40× oil immersion · bone marrow smear:
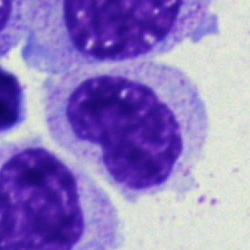The classification is metamyelocyte.